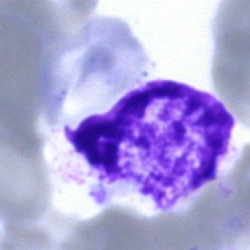 An artifact on a bone marrow smear.